Bone marrow aspirate smear. Brightfield microscopy, 40× oil immersion. MGG-stained:
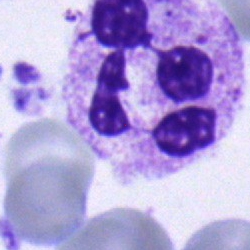
Q: What is the morphological classification of this cell?
A: A neutrophil (segmented).